Peripheral blood film; 100× objective, oil immersion — 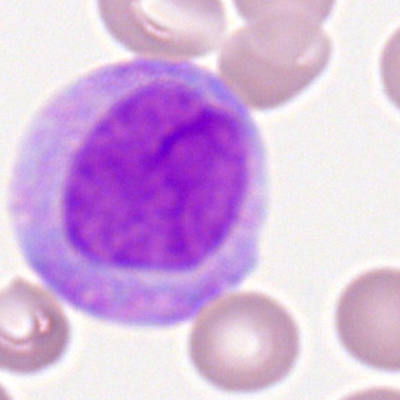Specimen: peripheral blood smear.
Cell type: monocyte.
Lineage: myeloid.